Peripheral blood film. 100× oil immersion — 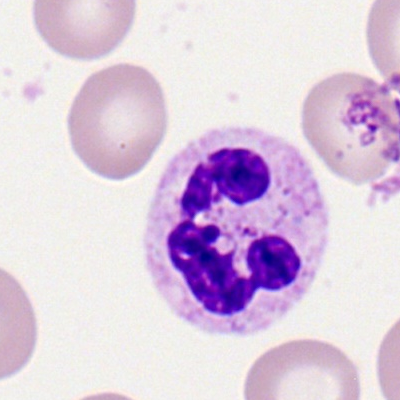 Cell at the center identified as a neutrophil (segmented).